Bone marrow aspirate smear: 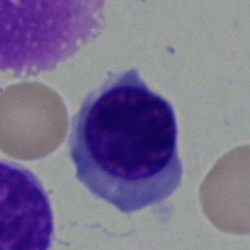This is a nucleated red cell.